Bone marrow smear. Brightfield microscopy, 40× oil immersion. Image size 250×250 — 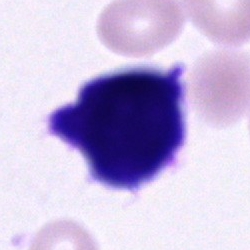Q: Identify the cell.
A: An unidentifiable cell.